Bone marrow smear.
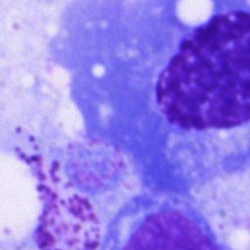

Specimen: bone marrow smear.
Morphological class: plasmacyte.
Lineage: lymphoid.